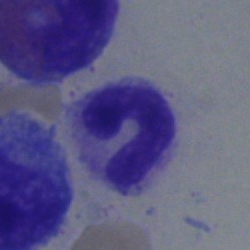Cell type = neutrophil (band).